Pappenheim-stained · 40× objective, oil immersion · bone marrow aspirate smear: 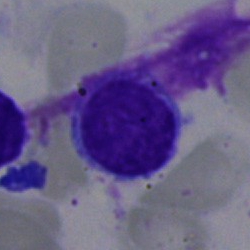 This is a lymphocyte.